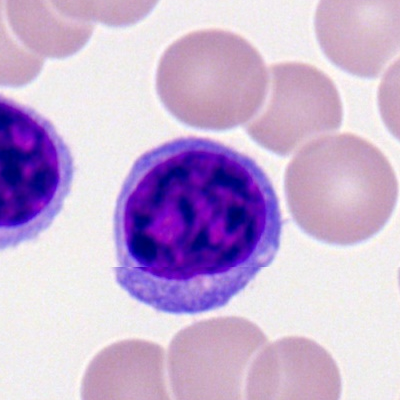Cell — typical lymphocyte.